Bone marrow aspirate smear · 40× oil immersion: 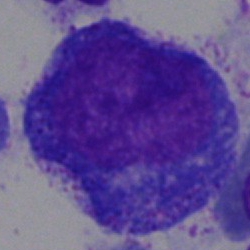

Showing a promyelocyte.